Bone marrow aspirate smear — 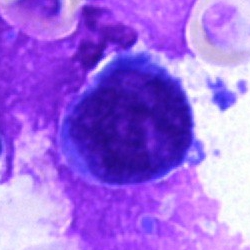Specimen: bone marrow smear.
Morphological class: blast cell.